Bone marrow smear; 40× objective, oil immersion: 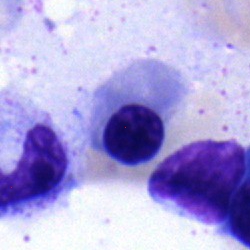Morphology → erythroblast.